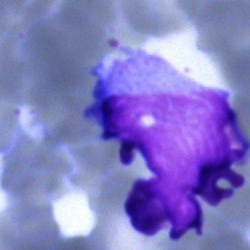
Specimen: bone marrow smear.
Classification: immature lymphocyte.